Bone marrow aspirate smear.
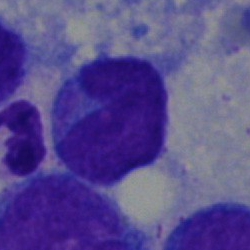{"cell_type": "blast"}